MGG-stained. Field centered on one cell. Bone marrow aspirate smear
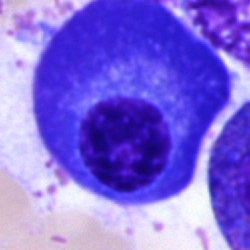
Showing a plasmacyte.